Pappenheim-stained; bone marrow aspirate smear; cell of interest centered in the field
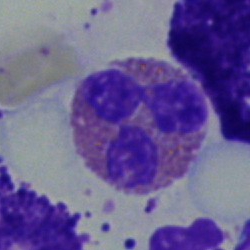Impression → eosinophilic granulocyte.